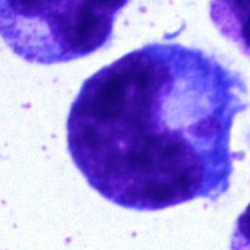
Specimen: bone marrow smear.
Morphological class: progranulocyte.
Lineage: myeloid.